Bone marrow aspirate smear: 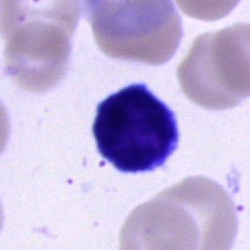Morphology — lymphocyte.